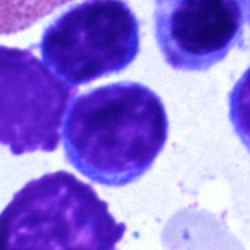 Morphology → lymphocyte.